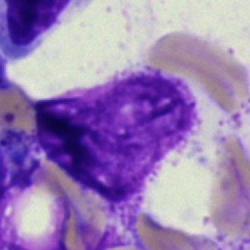

Classification = artifact.